Bone marrow smear · brightfield microscopy, 40× oil immersion:
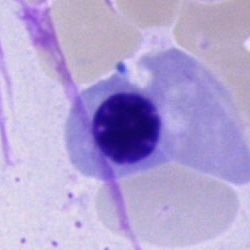 Cell at the center identified as a normoblast.